Bone marrow smear:
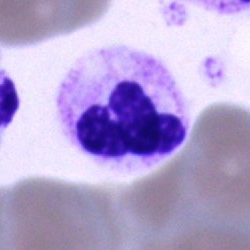
Morphology → segmented neutrophil.